Bone marrow smear — 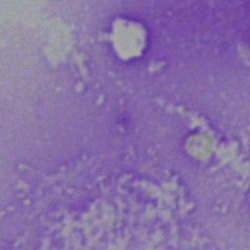
Q: What is shown here?
A: This is an artefact.